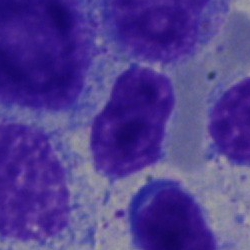 Q: What is shown here?
A: This is an unidentifiable cell.